40× objective, oil immersion · bone marrow smear:
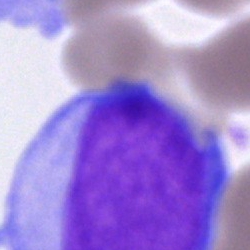
Q: Which cell type is shown here?
A: Blast.